Bone marrow smear.
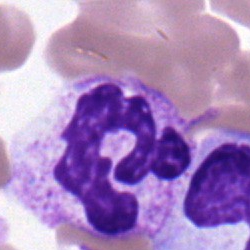 Classification: polymorphonuclear neutrophil.